Cell of interest centered in the field. Bone marrow aspirate smear. May-Grünwald-Giemsa/Pappenheim stain:
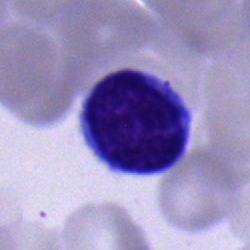

Q: What type of cell is this?
A: It is a lymphocyte.